250×250 · bone marrow smear:
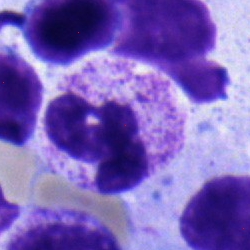 Specimen: bone marrow smear.
Morphological class: polymorphonuclear neutrophil.
Lineage: myeloid.